40× oil immersion · bone marrow smear — 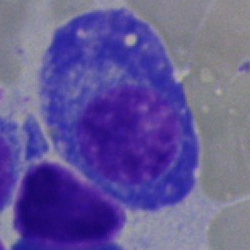
Morphology consistent with a plasma cell.